Brightfield microscopy, 40× oil immersion. Bone marrow aspirate smear: 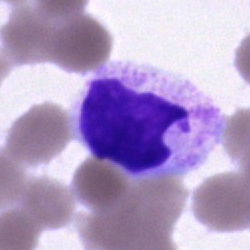

{"cell_type": "artifact"}